40× objective, oil immersion · bone marrow aspirate smear — 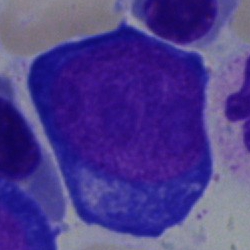

Impression → pronormoblast.